Bone marrow aspirate smear · brightfield microscopy, 40× oil immersion · May-Grünwald-Giemsa stain:
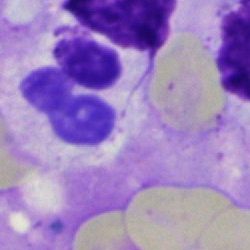Q: What type of cell is this?
A: This is a neutrophil (segmented).